Cropped around one cell · bone marrow aspirate smear · Pappenheim-stained.
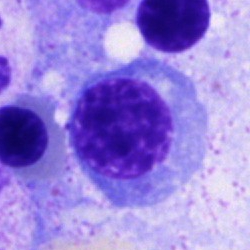Specimen: bone marrow aspirate smear.
Classification: nucleated red blood cell.